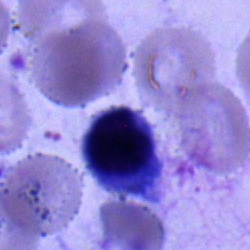
{"cell_type": "lymphocyte", "lineage": "lymphoid"}